Bone marrow aspirate smear:
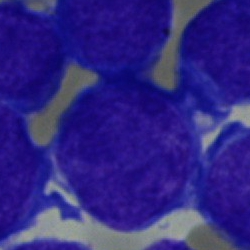Cell — blast cell.